Peripheral blood smear: 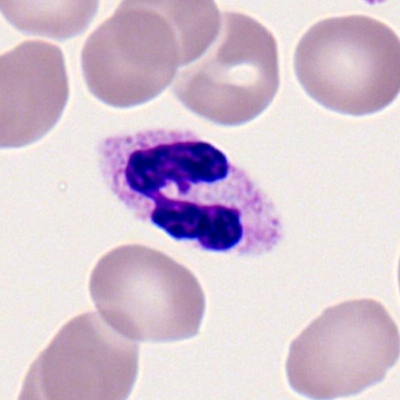

The cell shown is a neutrophil (segmented).